Single-cell crop · peripheral blood smear.
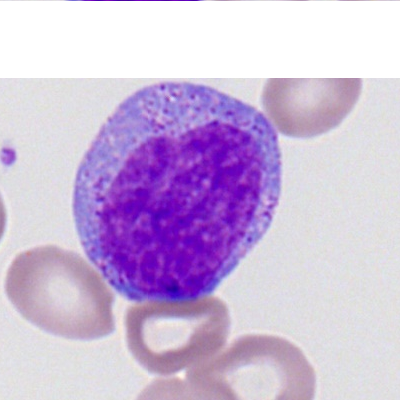 Q: What cell is this?
A: A progranulocyte.